Peripheral blood smear; 100× oil immersion — 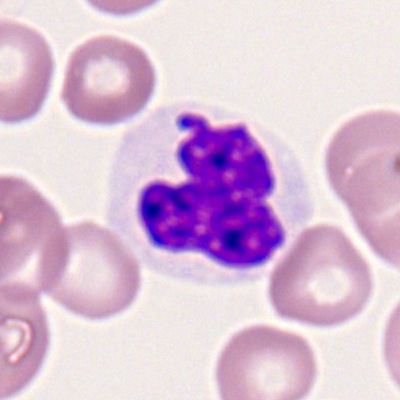 Impression — polymorphonuclear neutrophil.